Bone marrow smear; May-Grünwald-Giemsa/Pappenheim stain; brightfield, 40× oil-immersion objective: 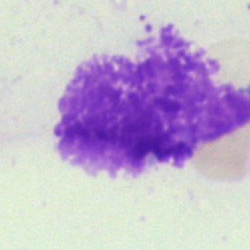
{"cell_type": "artefact"}